250 by 250 pixels · bone marrow smear: 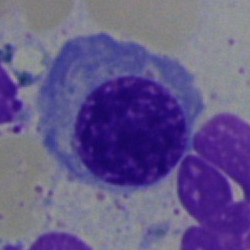
Morphology — nucleated red blood cell.